Bone marrow aspirate smear; MGG-stained; brightfield, 40× oil-immersion objective.
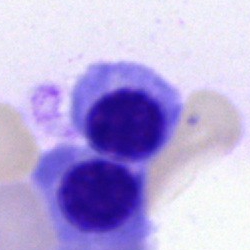Q: What cell is this?
A: This is a nucleated red blood cell.